MGG-stained · bone marrow aspirate smear: 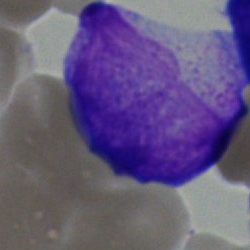 The classification is blast.